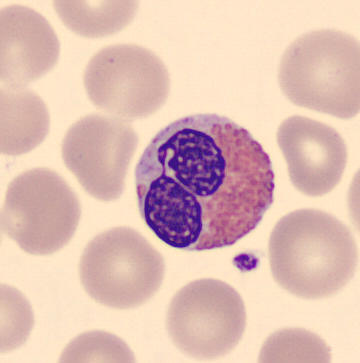
Cell = eosinophilic granulocyte.
Acquisition: Peripheral blood smear.